Brightfield microscopy, 40× oil immersion; bone marrow smear.
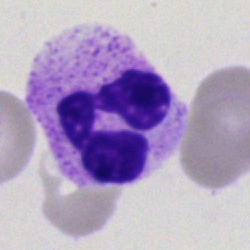
Morphological class = segmented neutrophil.